Bone marrow aspirate smear.
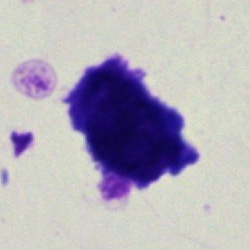Showing a blast.